Brightfield microscopy, 40× oil immersion. Bone marrow smear.
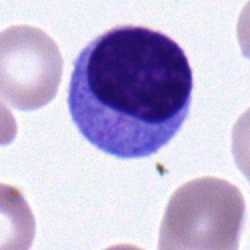The cell shown is a lymphocyte.